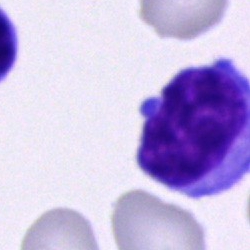Cell = lymphocyte.